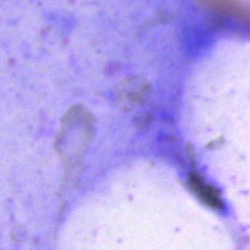 This is an artefact.